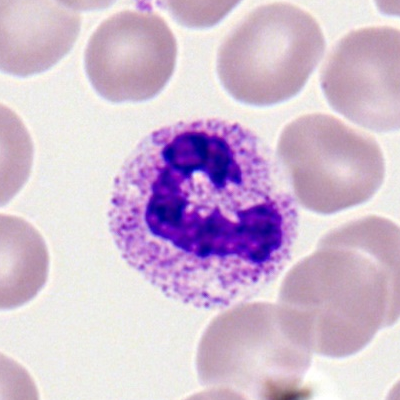

{"cell_type": "segmented neutrophil"}